Bone marrow smear · 40× oil immersion — 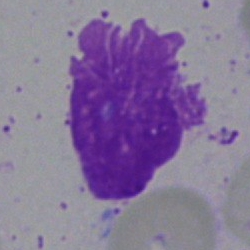

Specimen: bone marrow aspirate smear.
Classification: artefact.